May-Grünwald-Giemsa stain. Bone marrow smear.
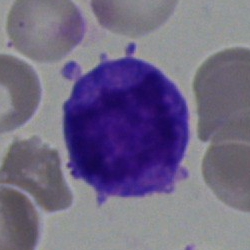 The cell is promyelocyte.